Bone marrow smear.
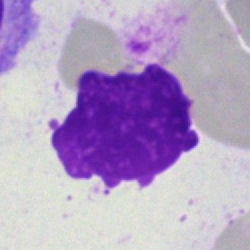Q: What is shown here?
A: Artefact.